Bone marrow smear:
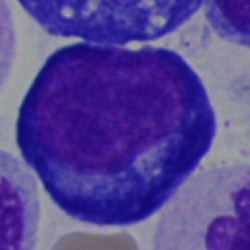

Showing a pronormoblast.